Bone marrow smear
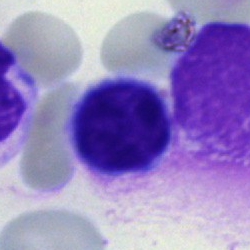
Cell = lymphocyte.